Bone marrow smear: 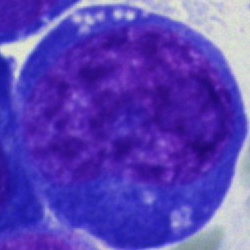

Cell: blast.